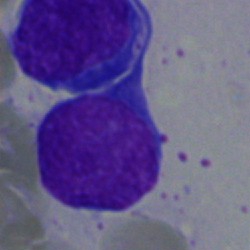
Blast cell.